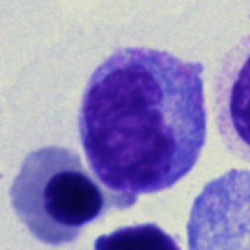 Morphology — monocyte.